Bone marrow smear. MGG-stained — 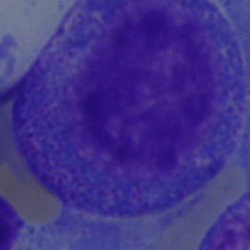

A progranulocyte.